Bone marrow aspirate smear. Cell of interest centered in the field — 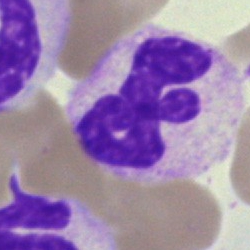Cell type: polymorphonuclear neutrophil.